Peripheral blood film: 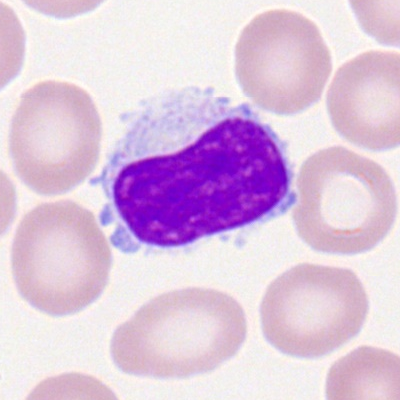

The cell shown is a lymphocyte.